Single-cell crop · bone marrow aspirate smear · May-Grünwald-Giemsa stain: 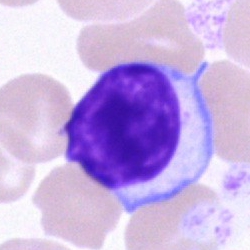 Morphological class: lymphocyte.